Bone marrow aspirate smear.
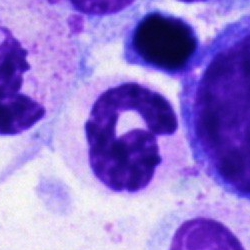

A polymorphonuclear neutrophil.